Bone marrow aspirate smear: 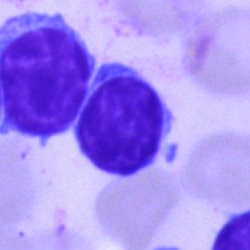 Cell: lymphocyte.